Peripheral blood smear · Romanowsky-type stain.
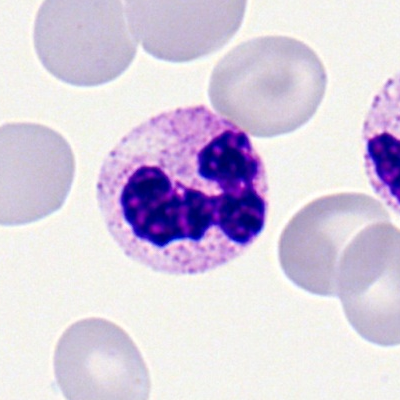
Morphology consistent with a polymorphonuclear neutrophil.